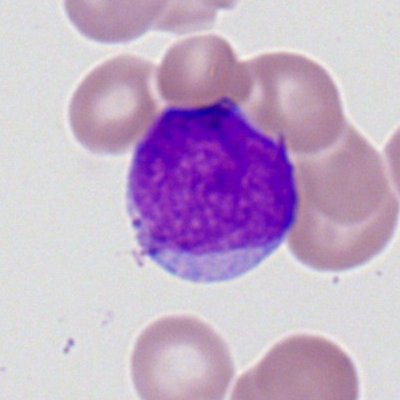

Morphology → myeloblast.